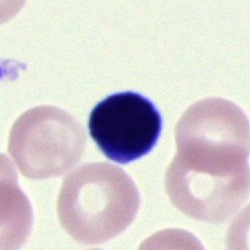
Single-cell crop from a bone marrow smear: artefact.